Bone marrow smear. 250×250
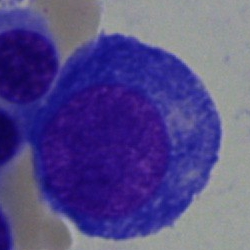

The morphological class is proerythroblast.